Peripheral blood film:
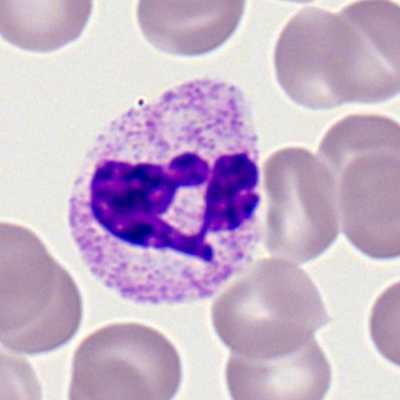
Q: What type of cell is this?
A: Neutrophil (segmented).